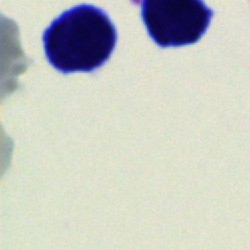{"cell_type": "lymphocyte"}